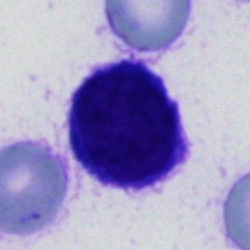

Classification — unidentifiable cell.